Bone marrow aspirate smear. Brightfield microscopy, 40× oil immersion
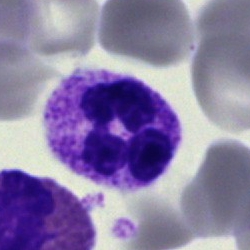

Q: Identify the cell.
A: A neutrophil (segmented).